40× objective, oil immersion; bone marrow aspirate smear.
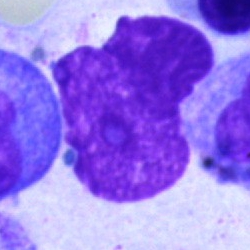
Artefact.